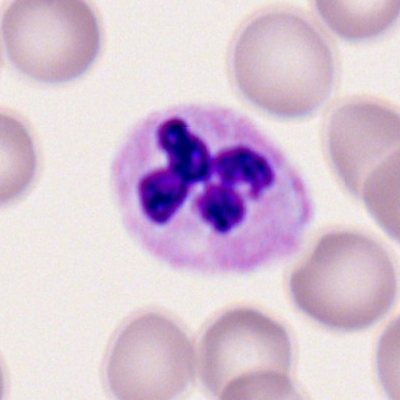
Peripheral blood film, cell at the center — polymorphonuclear neutrophil.